Bone marrow aspirate smear
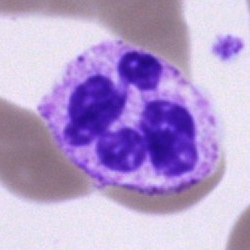 The cell shown is a segmented neutrophil.